Bone marrow smear: 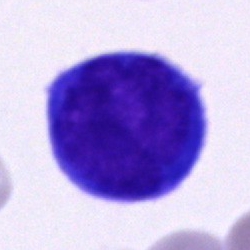Morphology → unidentifiable cell.